Peripheral blood smear: 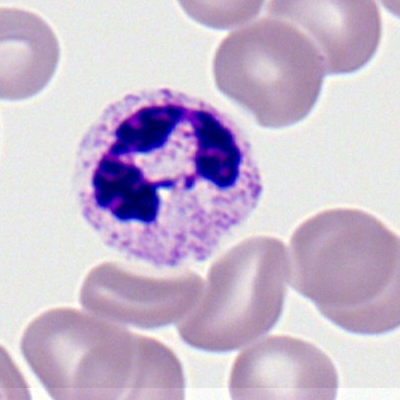
Cell at the center identified as a segmented neutrophil.